May-Grünwald-Giemsa/Pappenheim stain · bone marrow smear · cropped around one cell: 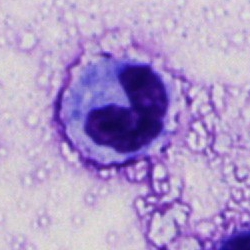{"cell_type": "segmented neutrophil", "lineage": "myeloid"}